Bone marrow smear — 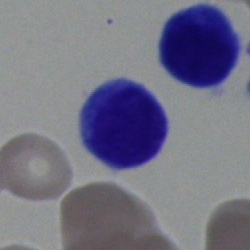 {"cell_type": "hairy cell"}